Bone marrow aspirate smear — 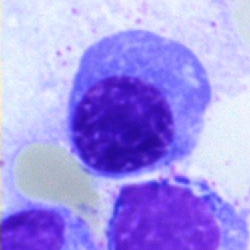

The cell is nucleated red cell.